MGG-stained; bone marrow smear; 40× objective, oil immersion — 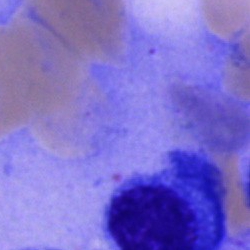Cell — plasma cell.